Bone marrow aspirate smear · single-cell crop:
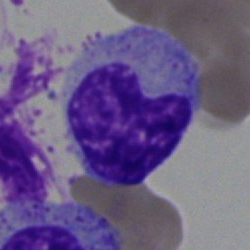 Metamyelocyte.